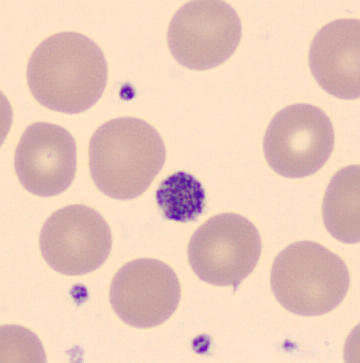The morphological class is platelet (thrombocyte).

Peripheral blood film.